Bone marrow aspirate smear:
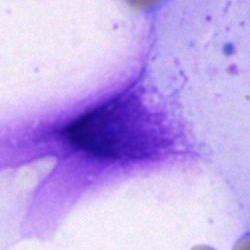
Cell — artefact.